Bone marrow smear — 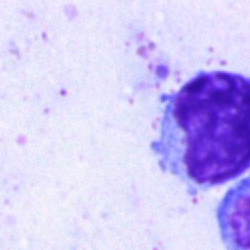
Q: What is shown here?
A: This is an artifact.